Bone marrow smear
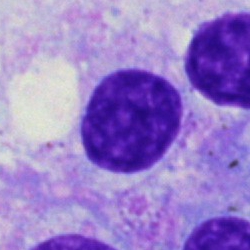Q: What is the morphological classification of this cell?
A: This is a monocyte.